Bone marrow smear · field centered on one cell: 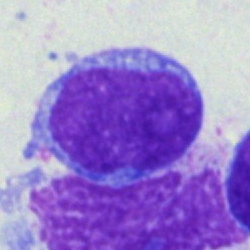 Morphological class = blast.